Bone marrow aspirate smear: 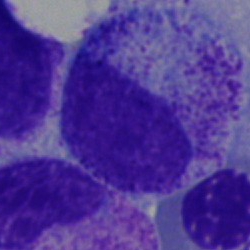
The cell shown is a promyelocyte.